250×250 px · bone marrow smear · cell of interest centered in the field: 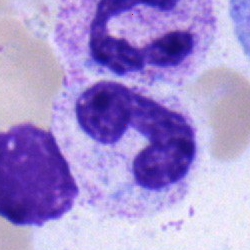 Specimen: bone marrow smear.
Cell type: band-form neutrophil.
Lineage: myeloid.